Bone marrow aspirate smear: 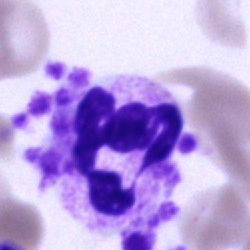
Specimen: bone marrow aspirate smear.
Morphological class: segmented neutrophil.